Bone marrow smear:
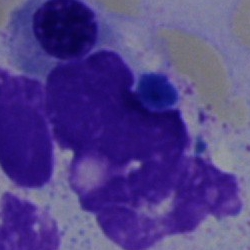

Cell = artefact.